MGG-stained. Bone marrow aspirate smear:
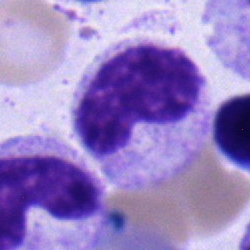Classification: metamyelocyte.